Bone marrow aspirate smear:
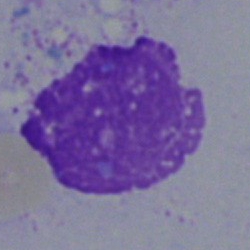 {"cell_type": "artifact"}